40× objective, oil immersion · bone marrow smear: 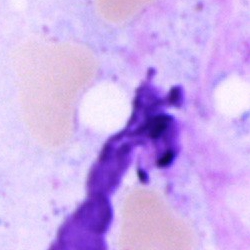
Specimen: bone marrow smear.
Cell type: artefact.